Bone marrow smear:
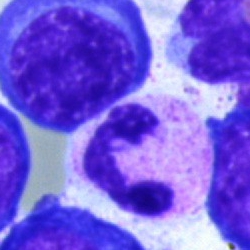
Morphology — polymorphonuclear neutrophil.